May-Grünwald-Giemsa stain · bone marrow aspirate smear:
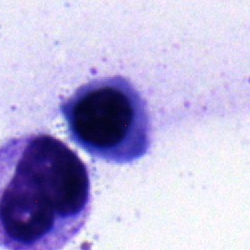
Cell — nucleated red cell.